Bone marrow smear.
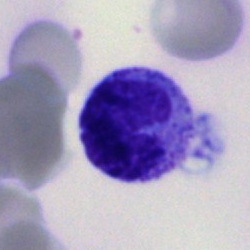 A monocyte.